250×250 px; bone marrow smear: 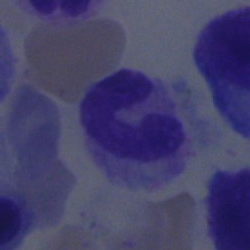

This is a segmented neutrophil.